Bone marrow aspirate smear.
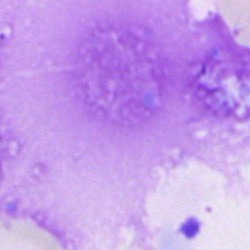

{"cell_type": "artifact"}